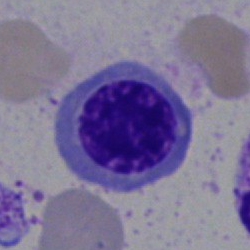
The cell shown is an erythroblast.